40× oil immersion · bone marrow smear · single-cell crop — 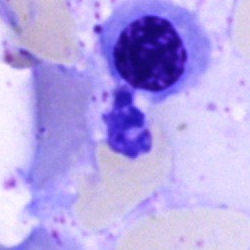Cell at the center identified as a normoblast.